Peripheral blood film — 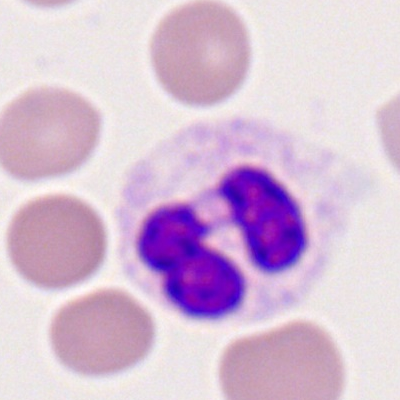

Q: What type of cell is this?
A: This is a segmented neutrophil.